Peripheral blood smear:
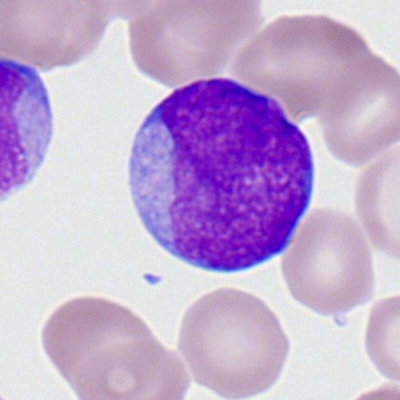The morphological class is myeloblast.